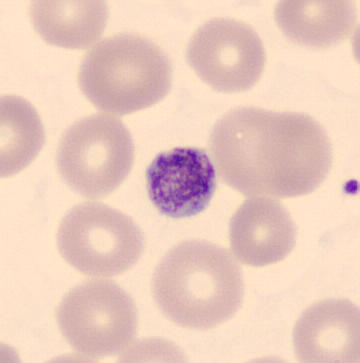
Showing a platelet.
Acquisition: Peripheral blood smear.